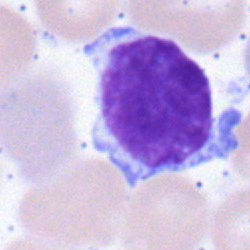 Specimen: bone marrow aspirate smear.
Cell: lymphocyte.
Lineage: lymphoid.